Bone marrow aspirate smear:
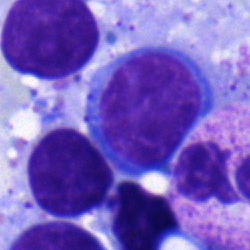Impression → lymphocyte.